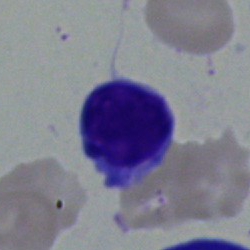
Cell type: lymphocyte.